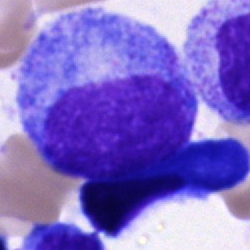
Morphology consistent with a promyelocyte.